Bone marrow smear.
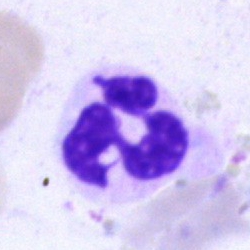
Specimen: bone marrow aspirate smear.
Classification: segmented neutrophil.